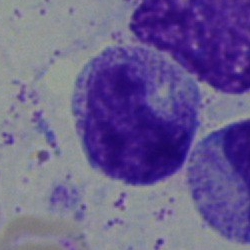

Classification — metamyelocyte.